M8 digital microscope (Precipoint), 100× oil immersion. Peripheral blood film
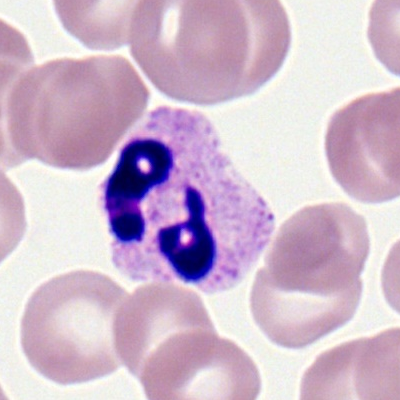

A segmented neutrophil.